Bone marrow aspirate smear:
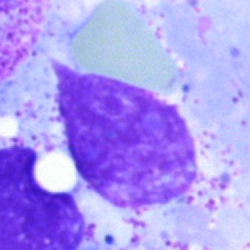Morphology — artefact.